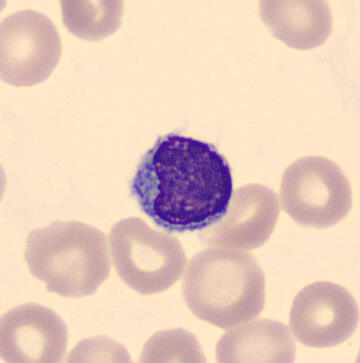
Acquisition: Peripheral blood smear.

Morphology consistent with a lymphocyte.